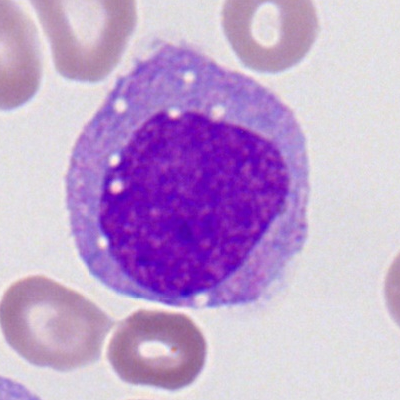
Cell = myeloblast.